Bone marrow smear:
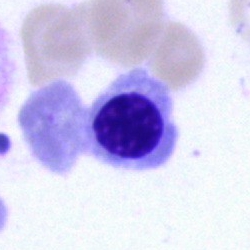

Cell — nucleated red cell.